Bone marrow aspirate smear
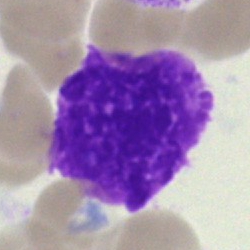
Impression → artefact.